Peripheral blood smear: 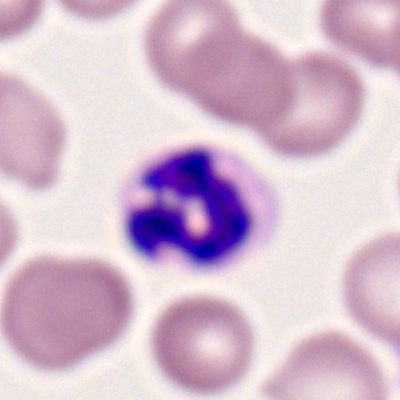
Specimen: peripheral blood film.
Classification: segmented neutrophil.
Lineage: myeloid.